250×250 px; bone marrow aspirate smear; brightfield, 40× oil-immersion objective: 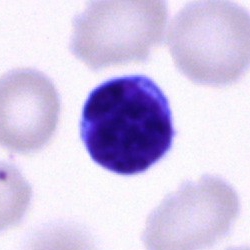 Cell: lymphocyte.